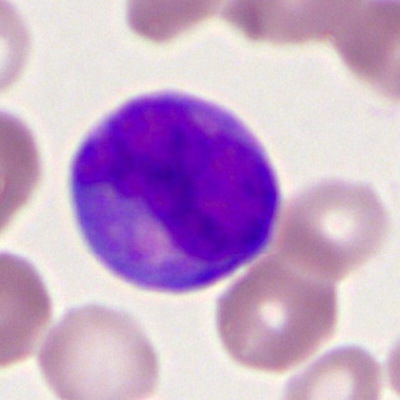Morphology → promyelocyte.